Bone marrow aspirate smear. MGG-stained — 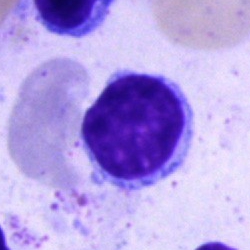

The morphological class is lymphocyte.